250 by 250 pixels. Bone marrow smear. Pappenheim-stained: 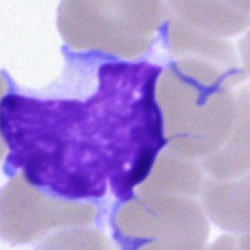 Impression — artifact.